Brightfield, 40× oil-immersion objective; bone marrow smear; field centered on one cell — 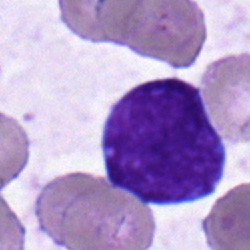
Q: What cell is this?
A: Lymphocyte.